Bone marrow aspirate smear.
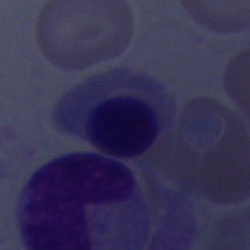

Cell type: artifact.